Bone marrow smear. MGG-stained:
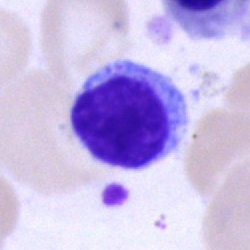Classification: lymphocyte.